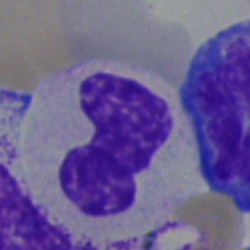 A stab cell.